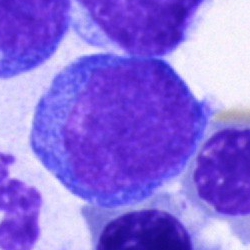
This is a blast.